Peripheral blood film; Romanowsky-stained: 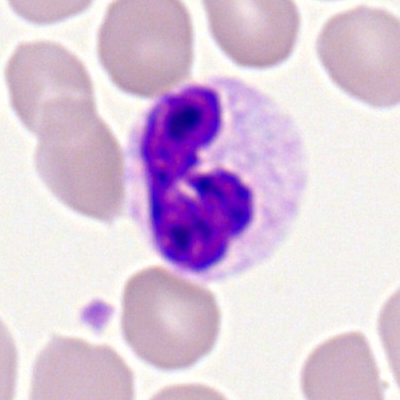
Cell type — polymorphonuclear neutrophil.